Bone marrow aspirate smear — 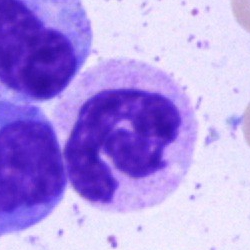
Q: Identify the cell.
A: Segmented neutrophil.